Bone marrow smear
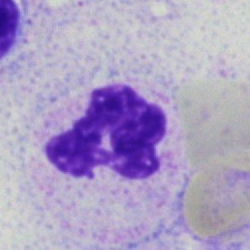
The cell type is segmented neutrophil.